Brightfield microscopy, 40× oil immersion. Bone marrow aspirate smear:
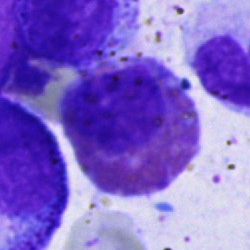
Specimen: bone marrow smear.
Morphological class: eosinophilic granulocyte.
Lineage: myeloid.